Bone marrow smear.
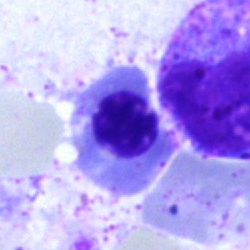Classification — nucleated red cell.